Bone marrow aspirate smear:
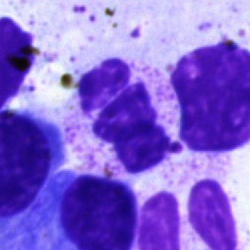Cell at the center identified as an artefact.